Field centered on one cell; bone marrow smear — 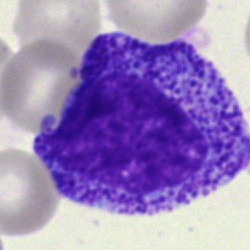
Specimen: bone marrow aspirate smear.
Cell: promyelocyte.